Bone marrow smear: 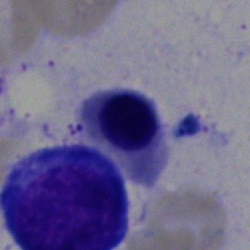 This is a normoblast.